Peripheral blood film
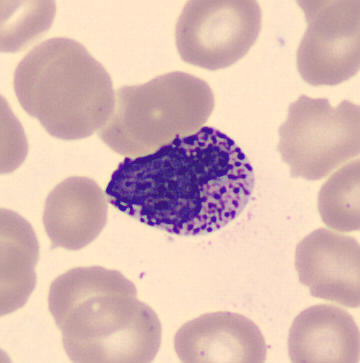
Showing a basophil.